Brightfield, 40× oil-immersion objective; bone marrow aspirate smear; cell of interest centered in the field:
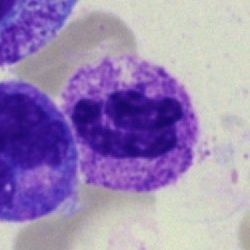

Q: What is shown here?
A: Neutrophil (segmented).